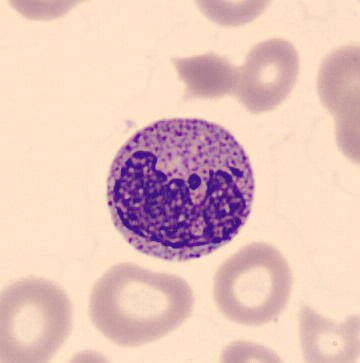

Peripheral blood film.
Morphological class — neutrophil (band).